Bone marrow smear: 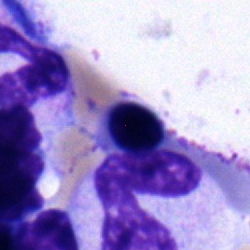
Specimen: bone marrow aspirate smear.
Classification: erythroblast.
Lineage: erythroid.